Brightfield, 40× oil-immersion objective; bone marrow smear
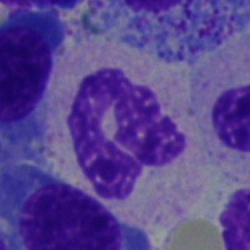Classification — neutrophil (segmented).